Bone marrow aspirate smear; cell of interest centered in the field
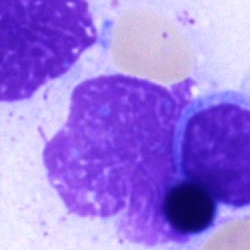

This is an artefact.